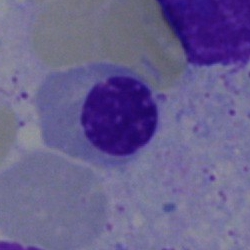The cell type is nucleated red blood cell.